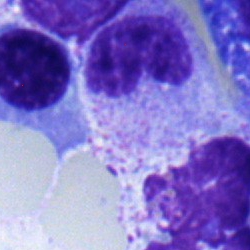

Cell type = stab cell.